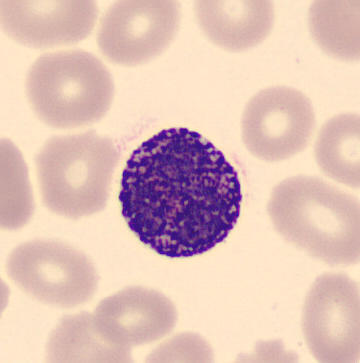

Q: What is this?
A: This is a basophilic granulocyte.
Acquisition: Peripheral blood film; image size 360×363; May-Grünwald-Giemsa-stained.